Bone marrow smear:
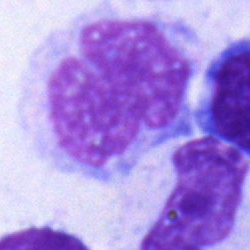Q: Identify the cell.
A: A monocyte.